250 by 250 pixels · May-Grünwald-Giemsa/Pappenheim stain · bone marrow smear
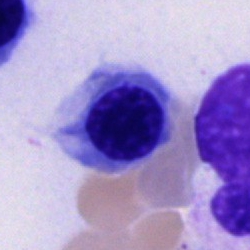

Cell type = nucleated red blood cell.